40× objective, oil immersion; bone marrow aspirate smear; field centered on one cell — 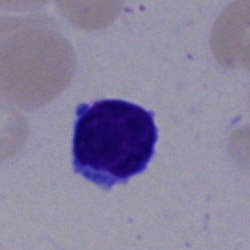
Q: What cell is this?
A: It is a lymphocyte.